Bone marrow smear
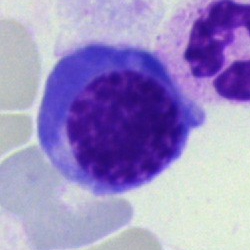
Specimen: bone marrow aspirate smear.
Cell type: nucleated red blood cell.